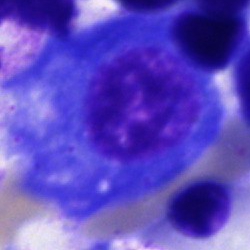{"cell_type": "plasma cell"}